Bone marrow aspirate smear — 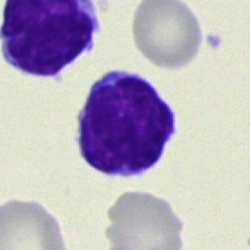
Q: What is shown here?
A: This is a lymphocyte.